Bone marrow aspirate smear.
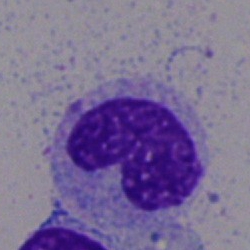 This is a neutrophil (band).